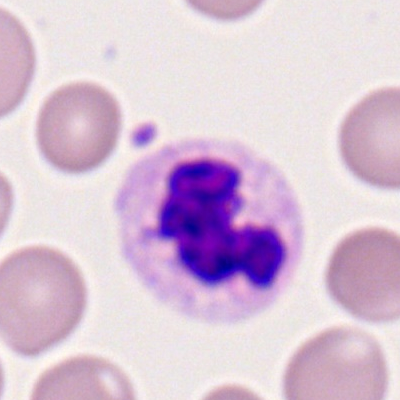
Morphology consistent with a polymorphonuclear neutrophil.